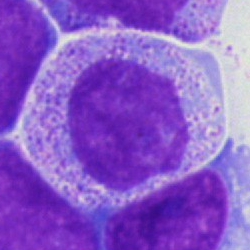

Q: Which cell type is shown here?
A: This is a myelocyte.